Bone marrow smear — 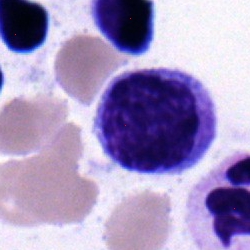
Showing a myelocyte.